Bone marrow aspirate smear
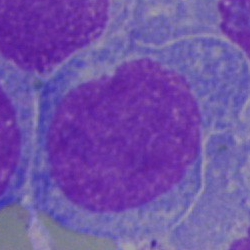 Specimen: bone marrow smear.
Classification: blast.